Bone marrow smear:
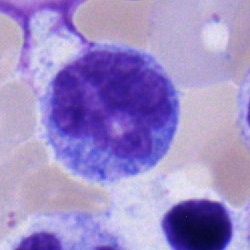 Morphological class — monocyte.